Brightfield microscopy, 40× oil immersion; bone marrow smear; May-Grünwald-Giemsa stain — 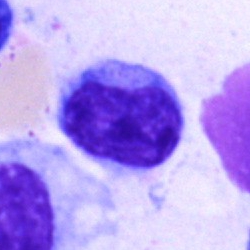 Morphological class: lymphocyte.